Peripheral blood film.
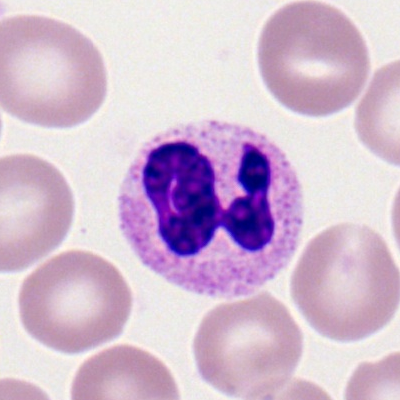 The cell shown is a neutrophil (segmented).